Bone marrow aspirate smear
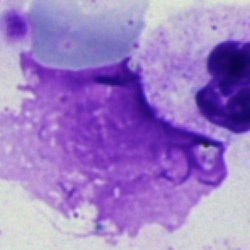The classification is artifact.